250 by 250 pixels · bone marrow aspirate smear.
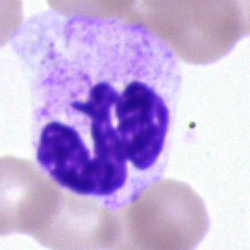 Classification: segmented neutrophil.